CellaVision DM96. Peripheral blood film:
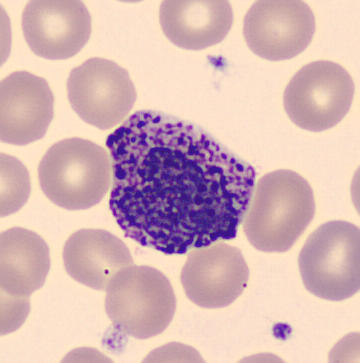The cell shown is a basophil.